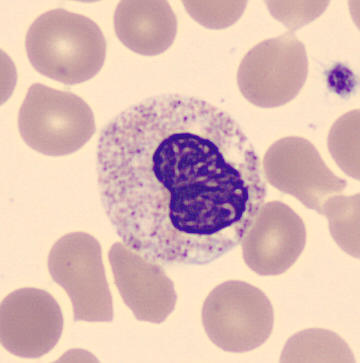
Peripheral blood smear.

Cell at the center identified as a metamyelocyte.